Bone marrow aspirate smear; single-cell crop: 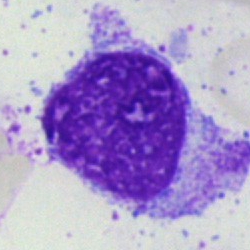Morphology consistent with an artefact.